Bone marrow smear; brightfield, 40× oil-immersion objective — 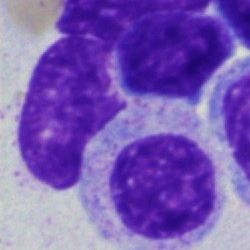 Q: What is the morphological classification of this cell?
A: A myelocyte.